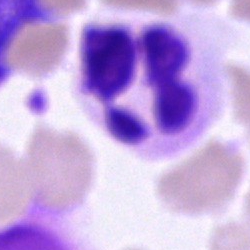Bone marrow aspirate smear, cell at the center — neutrophil (segmented).